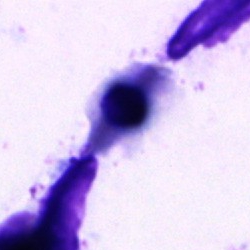The classification is artefact.